Cropped around one cell; peripheral blood film: 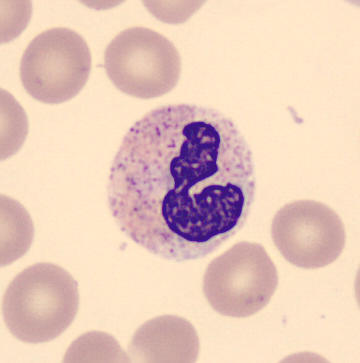Impression — polymorphonuclear neutrophil.